Bone marrow smear
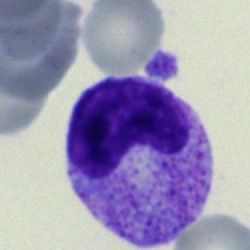

Specimen: bone marrow aspirate smear.
Classification: metamyelocyte.
Lineage: myeloid.